Bone marrow aspirate smear.
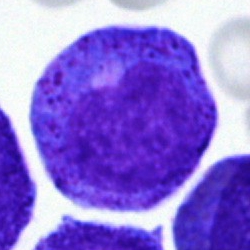 Cell at the center identified as a progranulocyte.